Bone marrow aspirate smear — 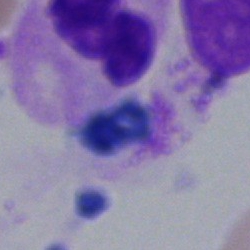Cell type: artifact.